250×250; bone marrow smear; May-Grünwald-Giemsa/Pappenheim stain:
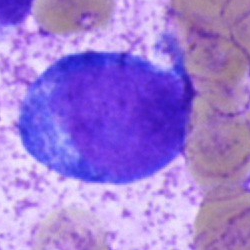 Morphology consistent with a blast.